Bone marrow aspirate smear:
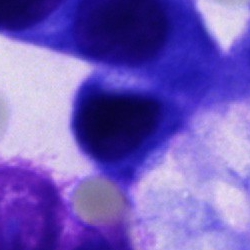

Q: Identify the cell.
A: This is a cell not matching the other categories.